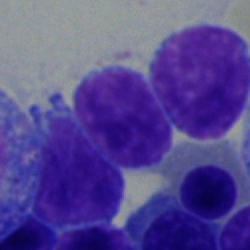 Impression → lymphocyte.